Peripheral blood smear · Romanowsky-type stain — 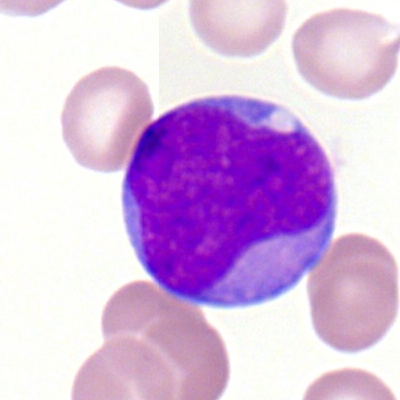Classification = myeloblast.